Bone marrow aspirate smear · brightfield, 40× oil-immersion objective — 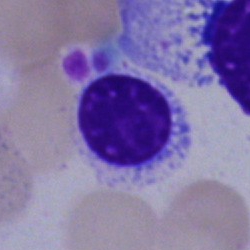
Q: What cell is this?
A: A lymphocyte.